Bone marrow aspirate smear:
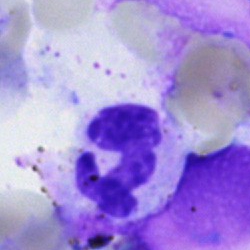
Morphological class — polymorphonuclear neutrophil.